Single-cell crop. Bone marrow smear. Image size 250×250:
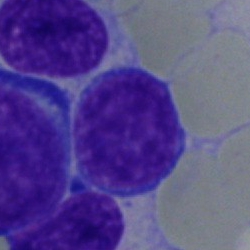 Cell type = blast.